Bone marrow aspirate smear; brightfield, 40× oil-immersion objective; cell of interest centered in the field
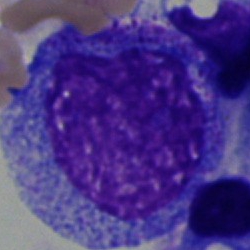

{"cell_type": "progranulocyte", "lineage": "myeloid"}